Bone marrow aspirate smear:
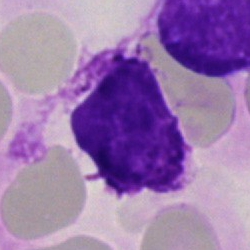
This is an artifact.